Bone marrow aspirate smear; brightfield microscopy, 40× oil immersion — 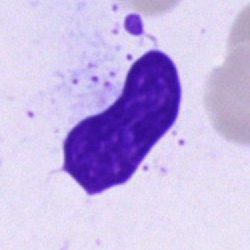
Q: What is shown here?
A: It is an artefact.